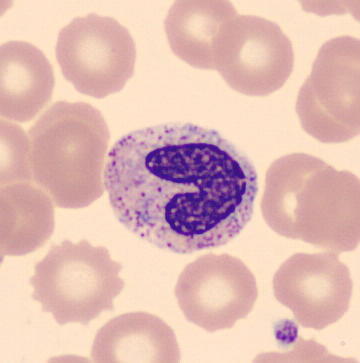

Morphological class — neutrophil (band).

Peripheral blood smear.